Bone marrow aspirate smear · May-Grünwald-Giemsa stain — 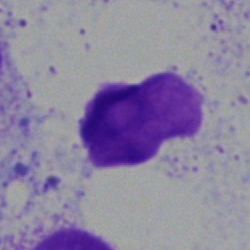 An artifact.